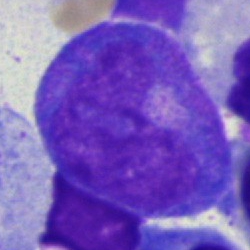 A promyelocyte on a bone marrow smear.